Bone marrow aspirate smear
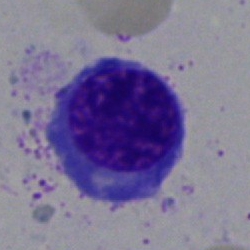 The classification is nucleated red cell.